Bone marrow smear:
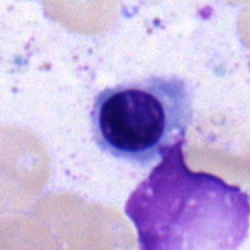

Q: Which cell type is shown here?
A: This is a normoblast.